Peripheral blood smear
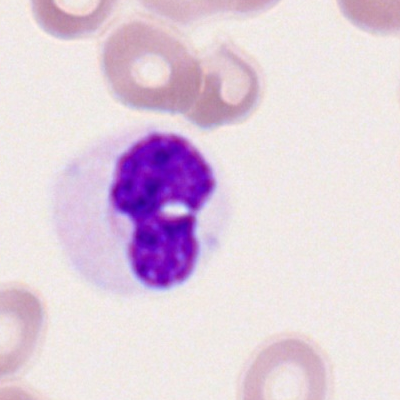Specimen: peripheral blood smear.
Cell: segmented neutrophil.
Lineage: myeloid.